Bone marrow aspirate smear · brightfield microscopy, 40× oil immersion:
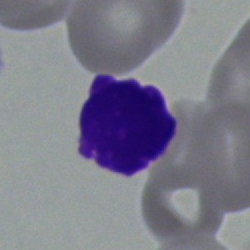
Morphological class — artefact.